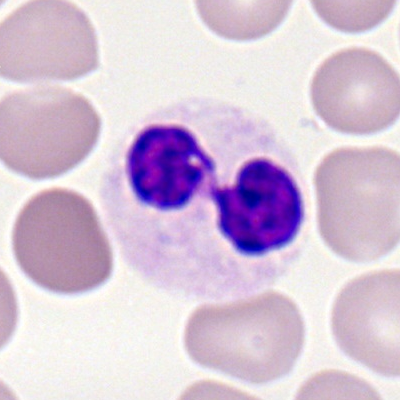
Specimen: peripheral blood film.
Morphological class: neutrophil (segmented).
Lineage: myeloid.